Bone marrow smear; MGG-stained; brightfield, 40× oil-immersion objective
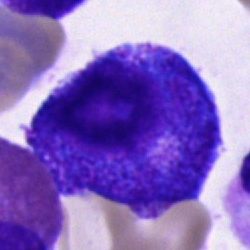
Morphology → promyelocyte.